Bone marrow smear · Pappenheim-stained · 250 by 250 pixels
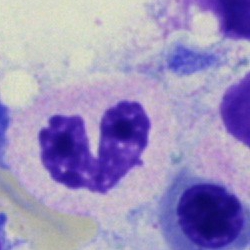
{"cell_type": "neutrophil (band)", "lineage": "myeloid"}